Bone marrow smear:
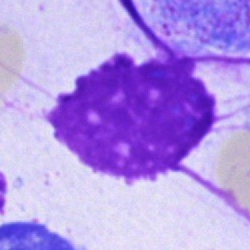
Morphology consistent with an artifact.